250×250 px. Bone marrow smear: 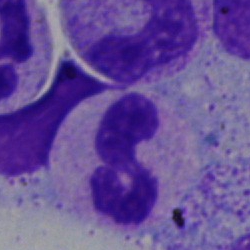
Morphological class: polymorphonuclear neutrophil.